Bone marrow aspirate smear.
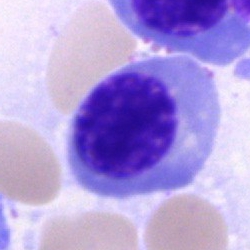
A nucleated red blood cell.